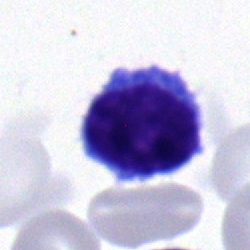 Classification = lymphocyte.